Brightfield, 40× oil-immersion objective · image size 250×250 · bone marrow aspirate smear — 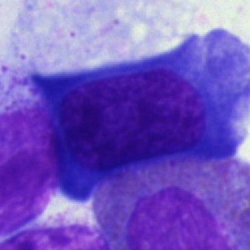 Impression → nucleated red cell.